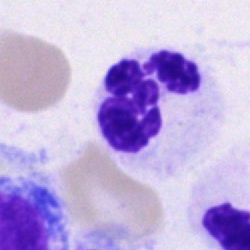Bone marrow smear showing a neutrophil (segmented).